Bone marrow aspirate smear: 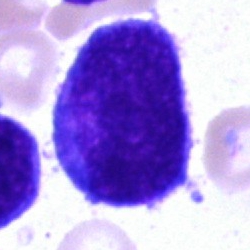The cell shown is a blast.